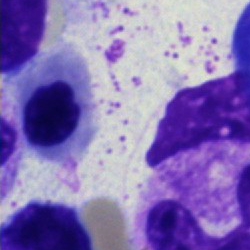Morphology consistent with a normoblast.